Image size 250×250 · May-Grünwald-Giemsa/Pappenheim stain · bone marrow smear — 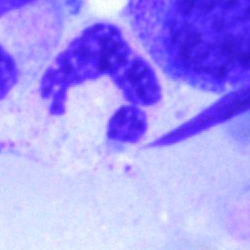Morphological class = segmented neutrophil.